Bone marrow aspirate smear — 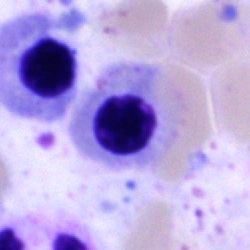

Q: Which cell type is shown here?
A: A normoblast.